Bone marrow smear.
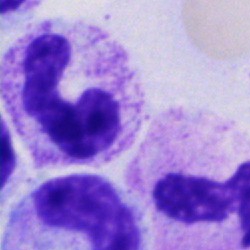
Q: What is shown here?
A: It is a polymorphonuclear neutrophil.